Peripheral blood smear: 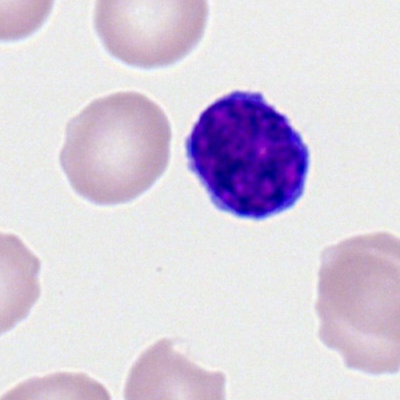 {"cell_type": "typical lymphocyte", "lineage": "lymphoid"}